250 by 250 pixels; May-Grünwald-Giemsa stain; bone marrow smear — 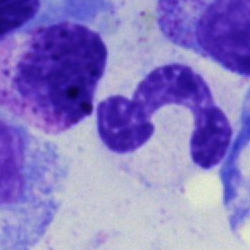
Neutrophil (segmented).